Bone marrow smear; cropped around one cell.
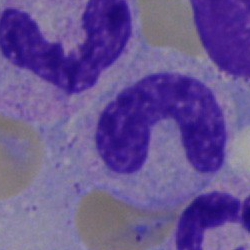 Specimen: bone marrow aspirate smear.
Cell: band neutrophil.
Lineage: myeloid.